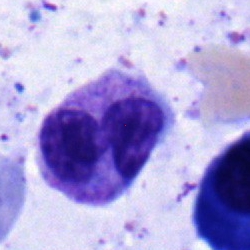Q: Identify the cell.
A: Segmented neutrophil.